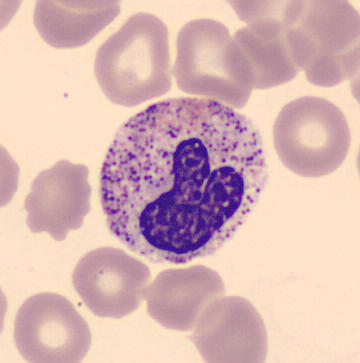

Identified as a neutrophil (band). Acquisition: Cell of interest centered in the field. Peripheral blood film.